Brightfield microscopy, 40× oil immersion. Bone marrow aspirate smear:
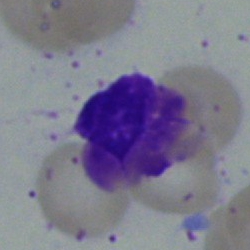

{"cell_type": "artifact"}